Bone marrow smear. 40× oil immersion: 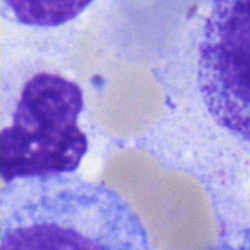
A band neutrophil.